Bone marrow smear:
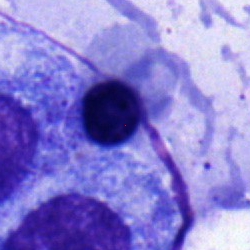
{"cell_type": "nucleated red blood cell", "lineage": "erythroid"}